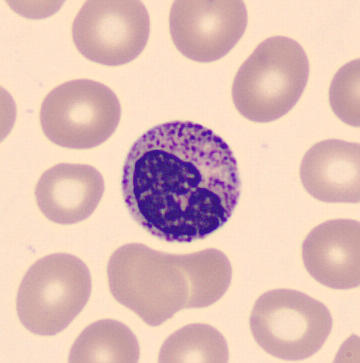This is a neutrophil (band).

Peripheral blood smear.